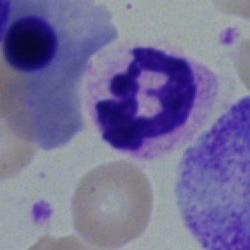 The classification is neutrophil (segmented).